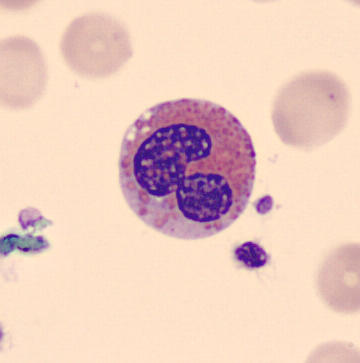

Preparation: Peripheral blood film.
Classification — eosinophilic granulocyte.